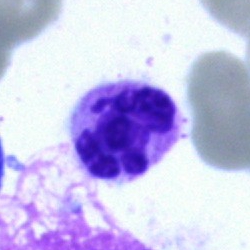
This is a neutrophil (segmented).